MGG-stained. 250×250. Bone marrow aspirate smear:
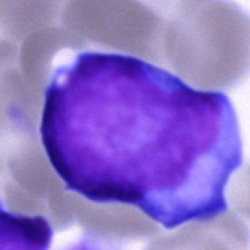 The cell type is blast cell.